Bone marrow aspirate smear:
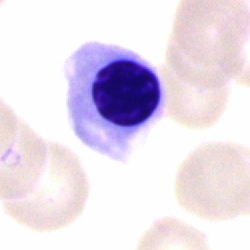
Q: What is shown here?
A: Nucleated red blood cell.